40× objective, oil immersion; bone marrow smear; May-Grünwald-Giemsa stain — 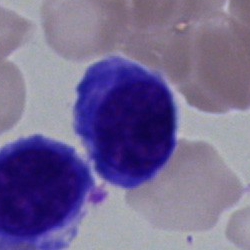

The morphological class is nucleated red blood cell.